Bone marrow smear — 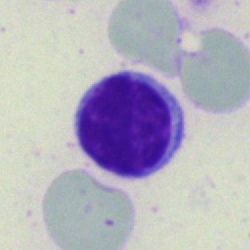 Cell at the center identified as a lymphocyte.